Bone marrow smear
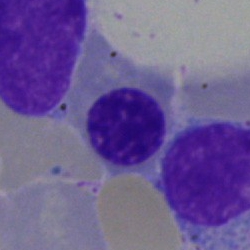

Q: Which cell type is shown here?
A: It is a nucleated red cell.